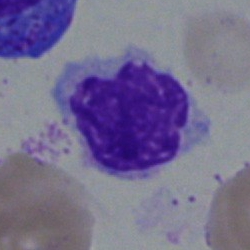Showing a monocyte.